Bone marrow smear: 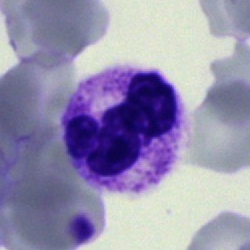 Q: What is the morphological classification of this cell?
A: It is a neutrophil (segmented).